Bone marrow smear · May-Grünwald-Giemsa stain.
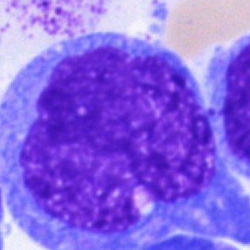 Cell = blast.